Bone marrow aspirate smear. Cell of interest centered in the field. 40× oil immersion
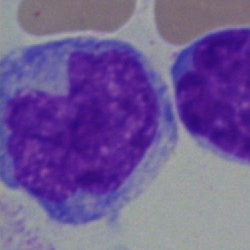

Impression — blast.